Bone marrow aspirate smear · 40× oil immersion · May-Grünwald-Giemsa/Pappenheim stain: 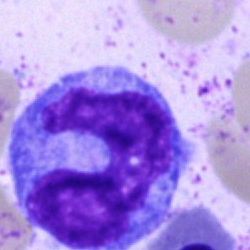 Specimen: bone marrow smear.
Cell type: monocyte.
Lineage: myeloid.